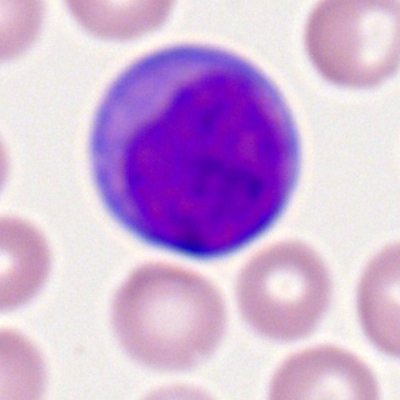 Impression → myeloid blast.